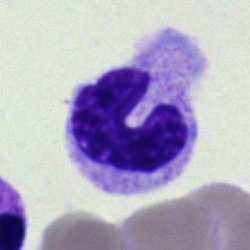
A band neutrophil on a bone marrow smear.